Bone marrow aspirate smear.
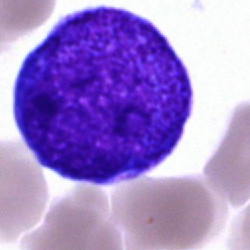A promyelocyte.